Bone marrow aspirate smear. Single-cell crop:
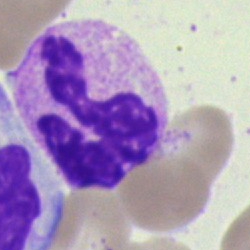
The classification is polymorphonuclear neutrophil.